Bone marrow aspirate smear · May-Grünwald-Giemsa/Pappenheim stain:
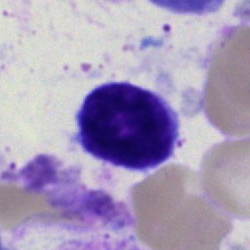 Lymphocyte.